Brightfield microscopy, 40× oil immersion · bone marrow aspirate smear
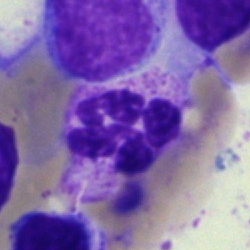

Q: What is shown here?
A: Segmented neutrophil.